Bone marrow aspirate smear
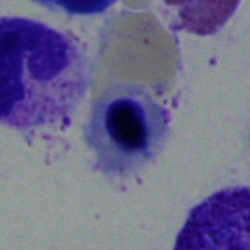

Morphology consistent with an erythroblast.